Bone marrow smear. Brightfield, 40× oil-immersion objective
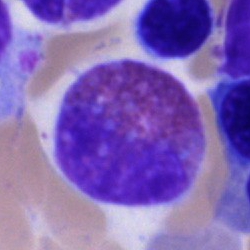Impression → eosinophilic granulocyte.